Field centered on one cell. Bone marrow aspirate smear.
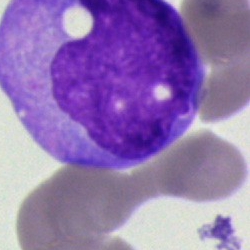Impression — blast.